Bone marrow aspirate smear
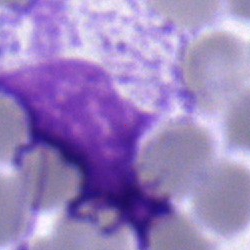

Q: What cell is this?
A: It is a myelocyte.